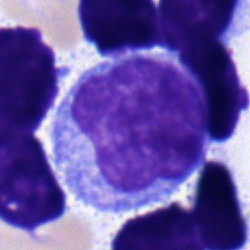

Morphology — monocyte.